Bone marrow aspirate smear; cropped around one cell
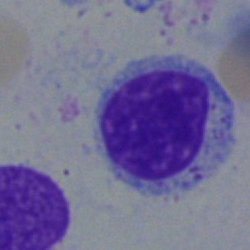The morphological class is lymphocyte.